Bone marrow aspirate smear; 40× oil immersion:
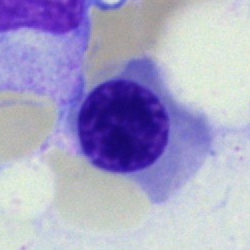
Q: Which cell type is shown here?
A: It is a normoblast.